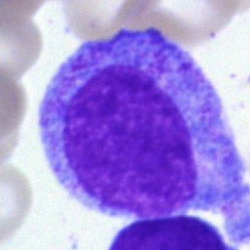 Cell at the center identified as a progranulocyte.